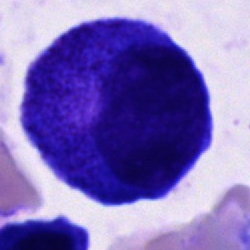Cell type — progranulocyte.